Bone marrow aspirate smear.
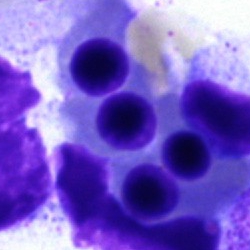

Q: What is shown here?
A: A nucleated red blood cell.